May-Grünwald-Giemsa stain · bone marrow smear
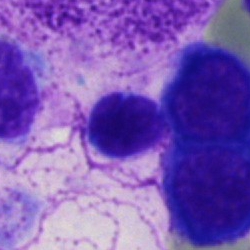Cell = artifact.